Cropped around one cell. Bone marrow aspirate smear. Brightfield, 40× oil-immersion objective:
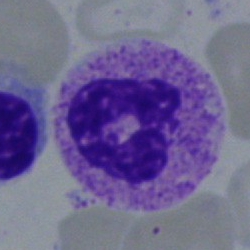
Showing a neutrophil (segmented).